Bone marrow smear: 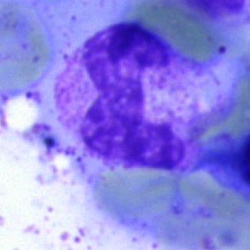 Specimen: bone marrow smear.
Morphological class: band-form neutrophil.
Lineage: myeloid.